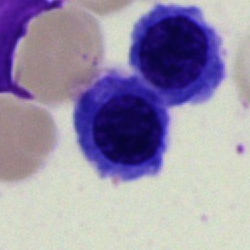

A normoblast on a bone marrow smear.